Cell of interest centered in the field; bone marrow aspirate smear; MGG-stained — 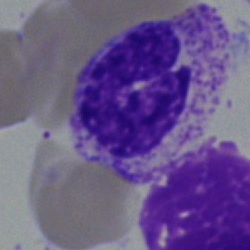

This is a band-form neutrophil.